Bone marrow smear · cropped around one cell: 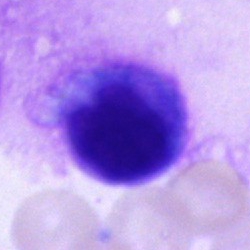 The cell is unidentifiable cell.